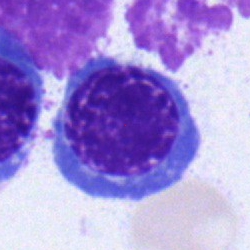Morphological class — erythroblast.